Bone marrow smear.
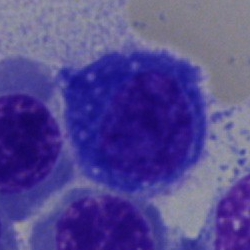Q: What is shown here?
A: This is an erythroblast.